Bone marrow smear; cell of interest centered in the field:
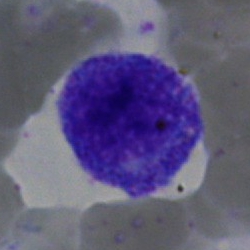 This is a progranulocyte.